Bone marrow smear.
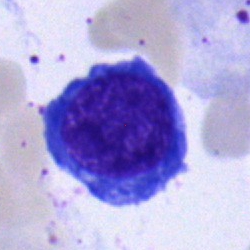

Specimen: bone marrow smear.
Morphological class: proerythroblast.
Lineage: erythroid.